Bone marrow aspirate smear: 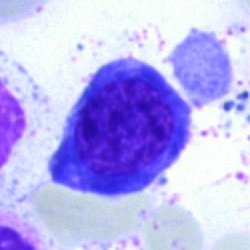

Q: What is the morphological classification of this cell?
A: Erythroblast.